Bone marrow smear: 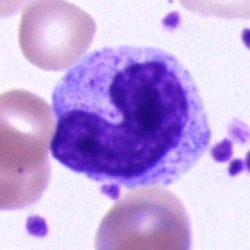Impression → band-form neutrophil.